40× oil immersion. Cell of interest centered in the field. Bone marrow smear — 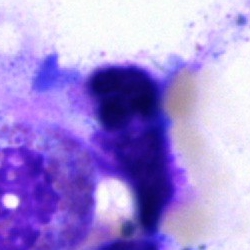 Morphological class — artefact.